Bone marrow smear
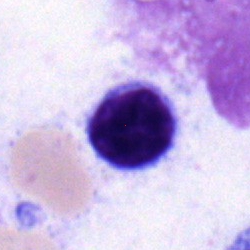 Showing a lymphocyte.